Bone marrow aspirate smear
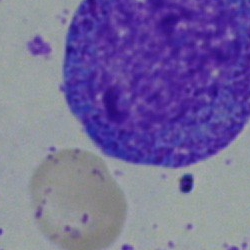
Specimen: bone marrow aspirate smear.
Morphological class: promyelocyte.